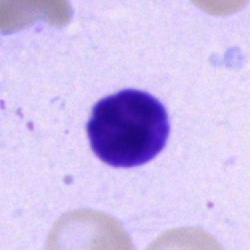 {"cell_type": "lymphocyte", "lineage": "lymphoid"}